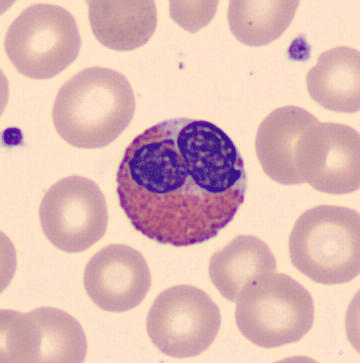
Specimen: peripheral blood film.
Cell: eosinophilic granulocyte.